Brightfield, 40× oil-immersion objective; bone marrow smear; 250×250 px.
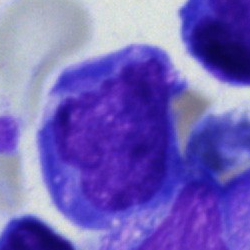 Specimen: bone marrow aspirate smear.
Classification: blast.